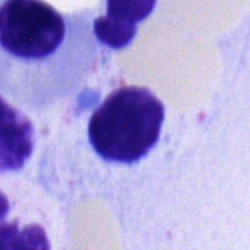

{"cell_type": "lymphocyte", "lineage": "lymphoid"}